Bone marrow smear; field centered on one cell:
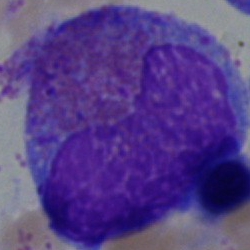Q: Identify the cell.
A: It is an eosinophilic granulocyte.